Bone marrow aspirate smear. May-Grünwald-Giemsa stain.
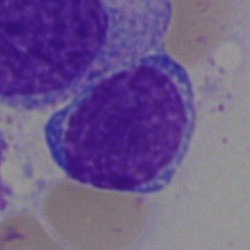
Morphology consistent with a lymphocyte.